Pappenheim-stained · bone marrow aspirate smear · 250×250 px:
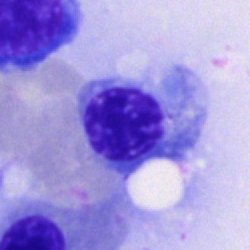This is a nucleated red blood cell.